Bone marrow aspirate smear · brightfield, 40× oil-immersion objective.
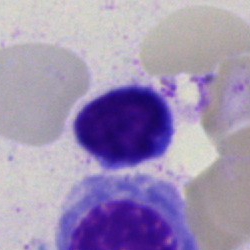

Cell: lymphocyte.